250×250 px · bone marrow smear — 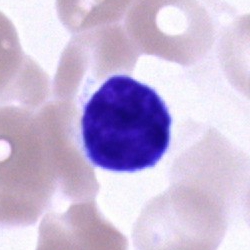Q: Identify the cell.
A: This is a lymphocyte.